Bone marrow smear.
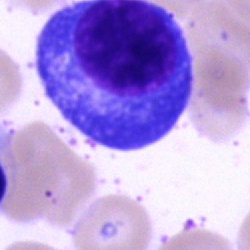 Showing a plasma cell.